Bone marrow aspirate smear
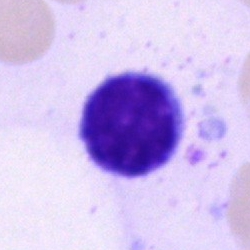 The cell is lymphocyte.